Bone marrow aspirate smear: 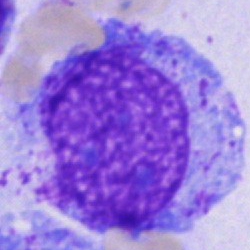

A progranulocyte.